Bone marrow smear · May-Grünwald-Giemsa/Pappenheim stain:
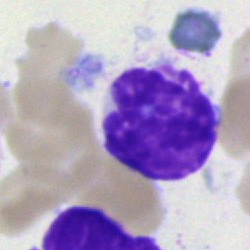

Morphology → artefact.